Automated cell imaging (CellaVision DM96). 360×363 px. Peripheral blood film:
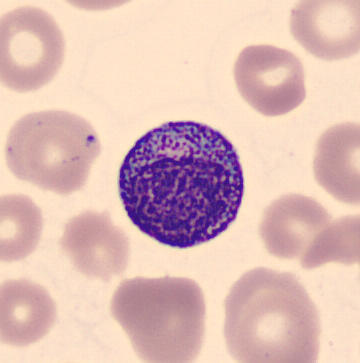 Myelocyte.